Bone marrow aspirate smear. Field centered on one cell
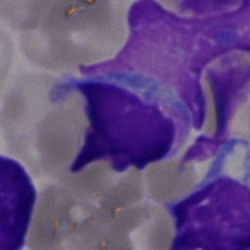

Morphology → lymphocyte.